Cropped around one cell; bone marrow smear: 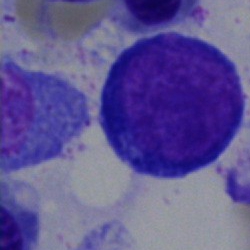
The cell is proerythroblast.